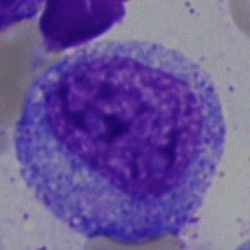 Progranulocyte.